Peripheral blood smear.
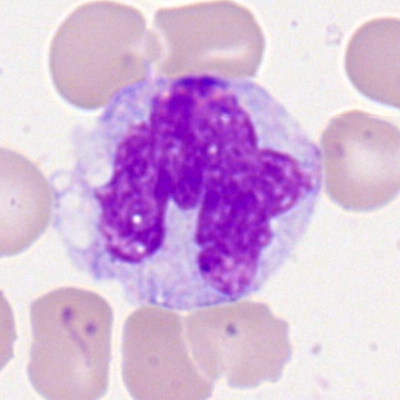
Q: Which cell type is shown here?
A: Monocyte.